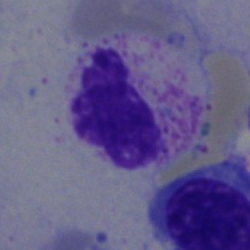 Impression — polymorphonuclear neutrophil.